Bone marrow smear. Cell of interest centered in the field. 40× oil immersion:
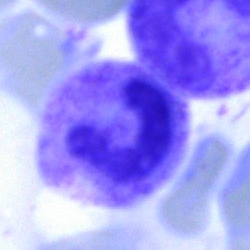

The morphological class is neutrophil (band).